Bone marrow aspirate smear.
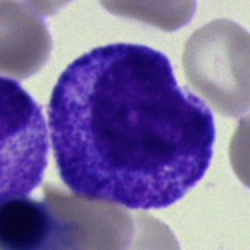
The cell shown is a promyelocyte.